Bone marrow smear:
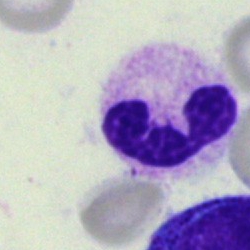
Cell at the center identified as a segmented neutrophil.